Bone marrow smear:
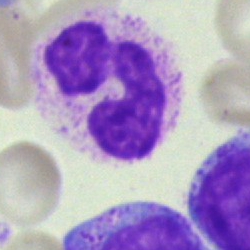

Cell type — polymorphonuclear neutrophil.